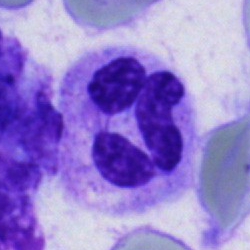

Cell = segmented neutrophil.